Peripheral blood film — 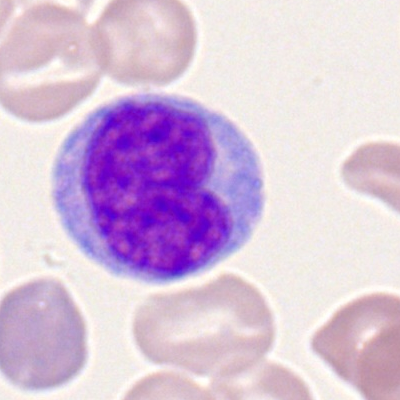

Q: Identify the cell.
A: Monocyte.